Bone marrow aspirate smear: 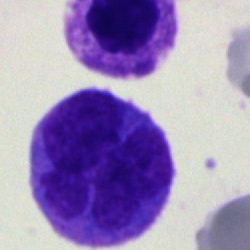
This is a monocyte.